Bone marrow smear
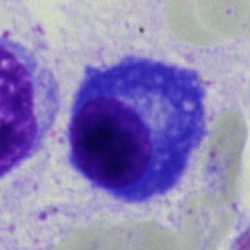The cell type is plasma cell.